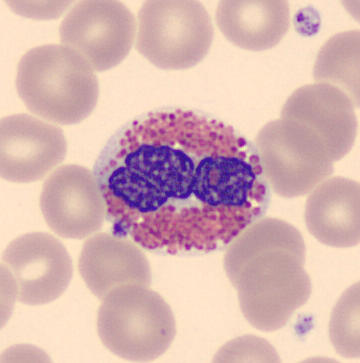

Specimen: peripheral blood film.
Classification: eosinophil.